Bone marrow aspirate smear · 250 by 250 pixels · 40× oil immersion
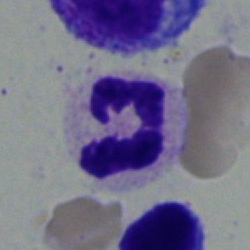

Cell at the center identified as a polymorphonuclear neutrophil.